Bone marrow smear:
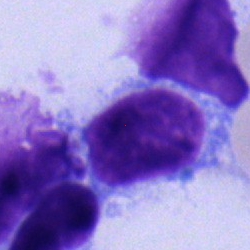
Morphology — lymphocyte.